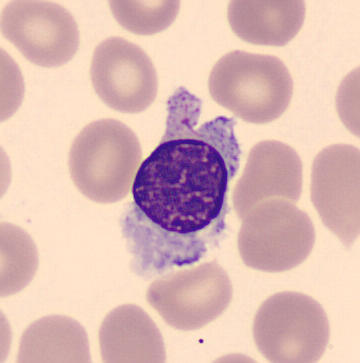
Q: What type of cell is this?
A: Lymphocyte.

Image: Peripheral blood film. CellaVision DM96.